May-Grünwald-Giemsa/Pappenheim stain · bone marrow aspirate smear.
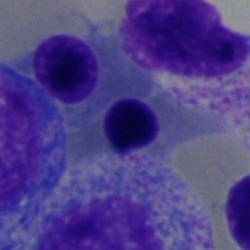

The morphological class is normoblast.